Bone marrow smear: 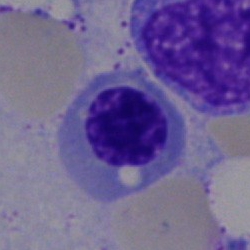

Morphology → normoblast.